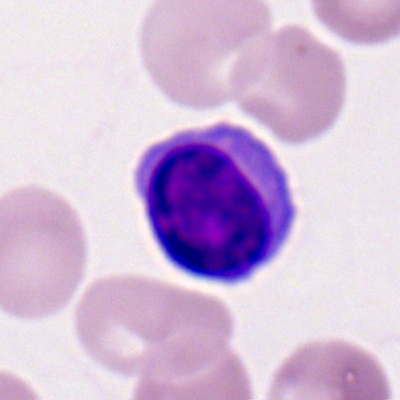 Specimen: peripheral blood film.
Classification: lymphocyte.
Lineage: lymphoid.